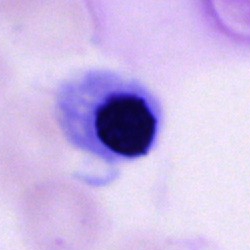

Erythroblast.